Bone marrow aspirate smear. May-Grünwald-Giemsa stain: 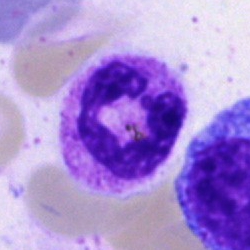
The classification is polymorphonuclear neutrophil.